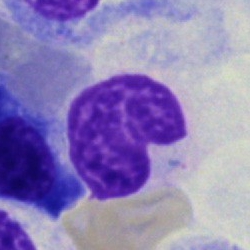Morphological class = polymorphonuclear neutrophil.